Bone marrow aspirate smear — 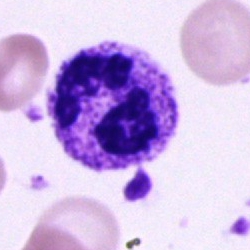 Specimen: bone marrow smear.
Cell type: polymorphonuclear neutrophil.
Lineage: myeloid.